Peripheral blood smear; Romanowsky-type stain — 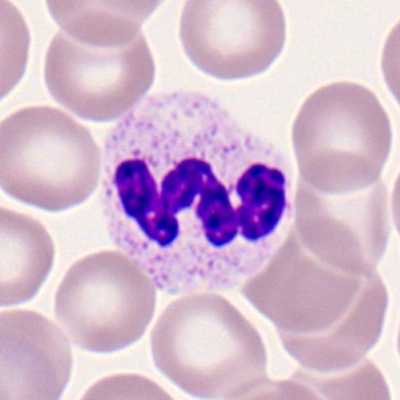

Polymorphonuclear neutrophil.